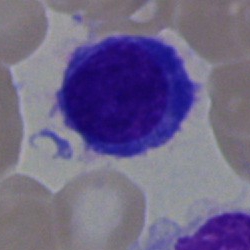Q: What is the morphological classification of this cell?
A: It is a plasma cell.